40× oil immersion; bone marrow smear.
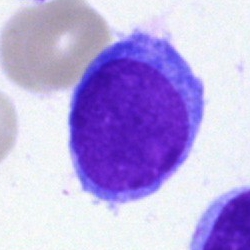 Specimen: bone marrow aspirate smear.
Cell: blast.